Cropped around one cell; bone marrow aspirate smear — 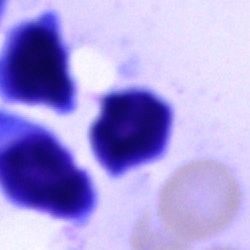

Q: What is shown here?
A: It is a lymphocyte.